Bone marrow smear:
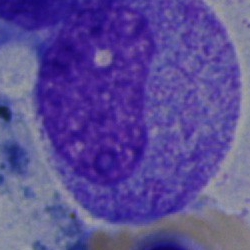 The cell shown is a progranulocyte.